Bone marrow aspirate smear: 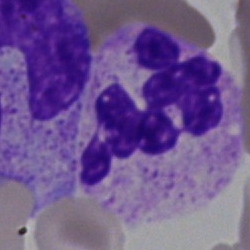
Neutrophil (segmented).